Bone marrow smear: 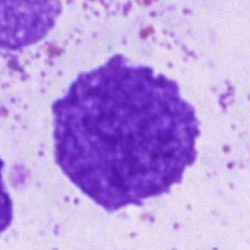

Q: What is shown here?
A: It is an artefact.